Bone marrow smear:
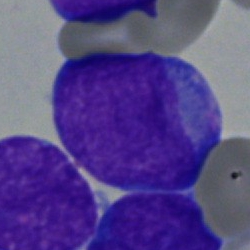
The cell shown is a blast.